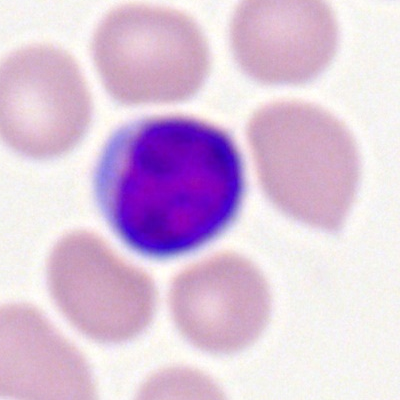

Morphological class — lymphocyte.